Bone marrow aspirate smear:
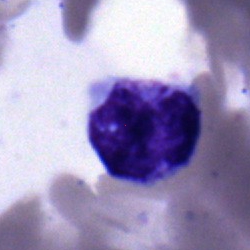

Q: What is the morphological classification of this cell?
A: A monocyte.